Bone marrow aspirate smear — 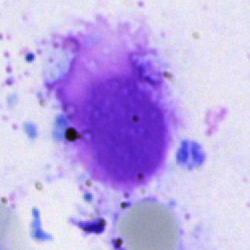 This is an artefact.